250×250 px; cropped around one cell; bone marrow smear.
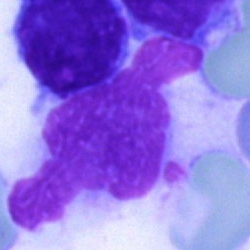Artifact.